Bone marrow smear. MGG-stained:
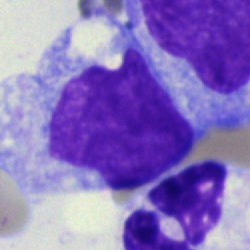 Specimen: bone marrow aspirate smear.
Morphological class: monocyte.
Lineage: myeloid.